Bone marrow smear.
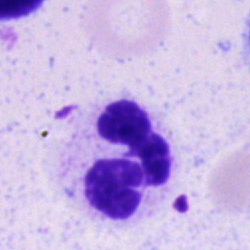Q: Identify the cell.
A: Polymorphonuclear neutrophil.